Bone marrow aspirate smear.
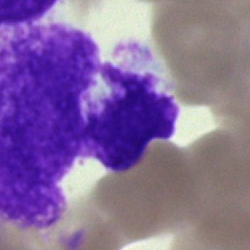

Q: What is shown here?
A: Artifact.